Bone marrow smear · brightfield, 40× oil-immersion objective
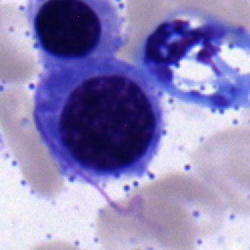 Classification: nucleated red cell.